Bone marrow smear
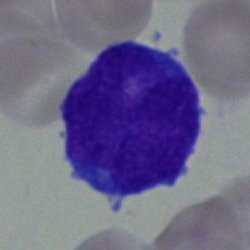
Cell = blast cell.